Image size 250×250 · bone marrow aspirate smear: 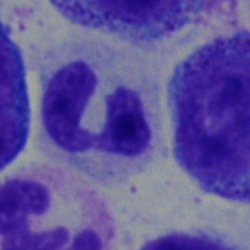
Q: Identify the cell.
A: A neutrophil (segmented).